Field centered on one cell; bone marrow aspirate smear; 250×250 px.
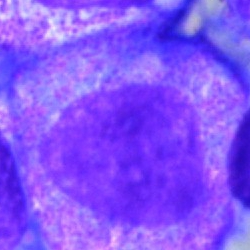Cell type = myelocyte.